250×250 px · bone marrow smear
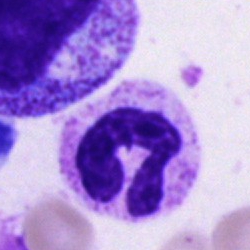

Specimen: bone marrow aspirate smear.
Cell type: neutrophil (band).